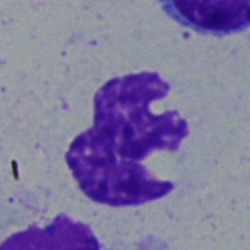

{"cell_type": "segmented neutrophil", "lineage": "myeloid"}